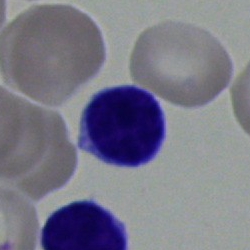

Classification = lymphocyte.